Bone marrow aspirate smear — 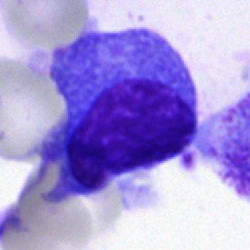
Morphological class = plasma cell.